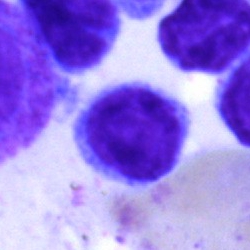
Lymphocyte.